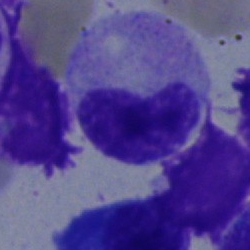 Q: Which cell type is shown here?
A: Band neutrophil.